Bone marrow smear. 250×250 px:
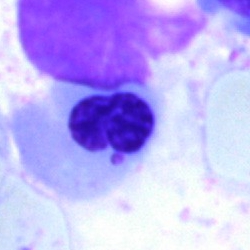
Showing a nucleated red cell.